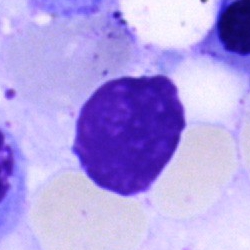 Single-cell crop from a bone marrow smear: artifact.